Bone marrow smear.
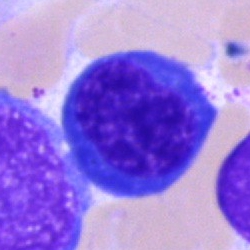
Showing a nucleated red blood cell.